Single-cell crop; bone marrow aspirate smear
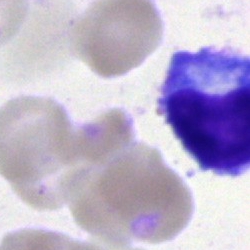Morphology consistent with an unidentifiable cell.